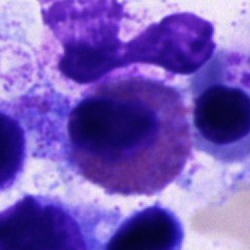

The cell shown is an eosinophilic granulocyte.